Bone marrow smear.
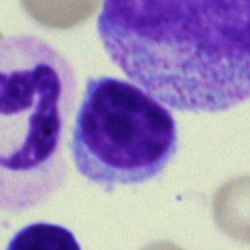Lymphocyte.